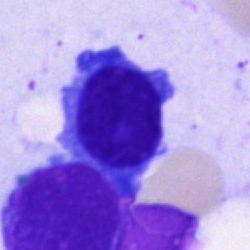

Morphology consistent with a plasmacyte.